Bone marrow aspirate smear · May-Grünwald-Giemsa stain · field centered on one cell: 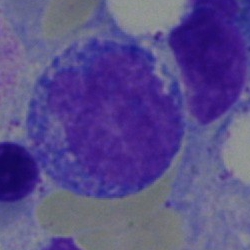
Q: What cell is this?
A: Blast cell.